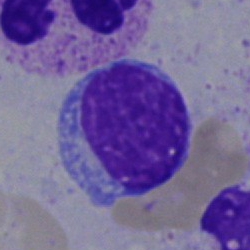

Showing a lymphocyte.